Bone marrow aspirate smear
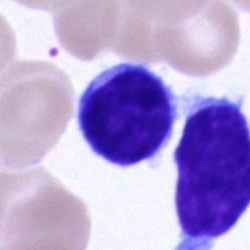

Q: Identify the cell.
A: This is a lymphocyte.